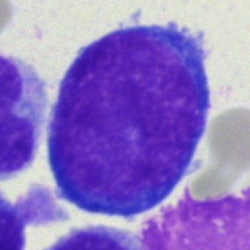
Classification: blast cell.